Bone marrow aspirate smear: 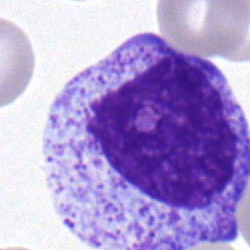 The cell shown is a myelocyte.